Bone marrow aspirate smear:
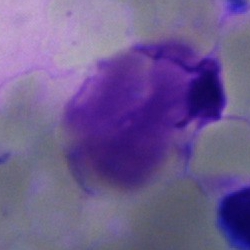

Impression → artefact.